Bone marrow smear — 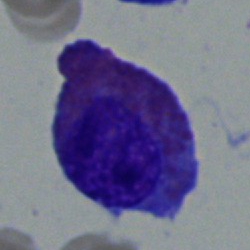
Cell at the center identified as an eosinophil.